Bone marrow smear:
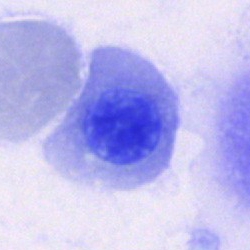

The cell shown is an artefact.